Bone marrow aspirate smear; image size 250×250; May-Grünwald-Giemsa stain: 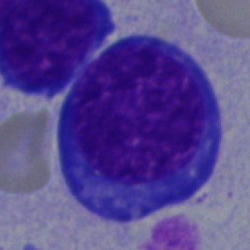
A pronormoblast.